250 by 250 pixels; bone marrow smear
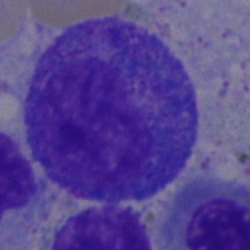

Morphology consistent with a promyelocyte.